Bone marrow smear.
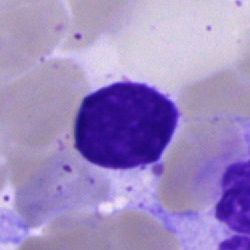 Cell = artifact.